Peripheral blood film · MGG stain: 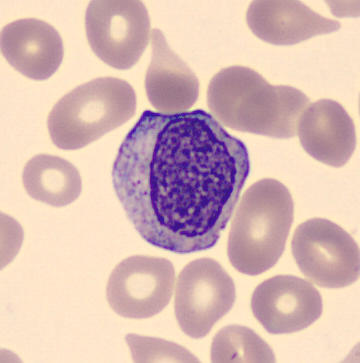

A myelocyte.